40× objective, oil immersion · bone marrow smear — 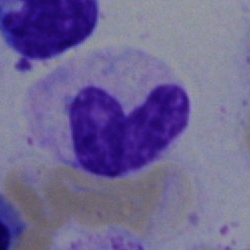
Morphology consistent with a band neutrophil.